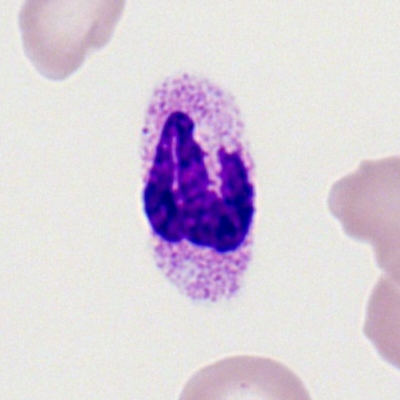 Q: Identify the cell.
A: This is a polymorphonuclear neutrophil.